40× oil immersion; cropped around one cell; bone marrow smear — 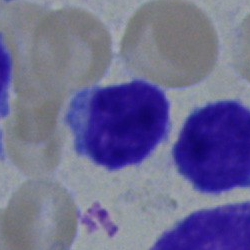

Impression — lymphocyte.